Bone marrow aspirate smear:
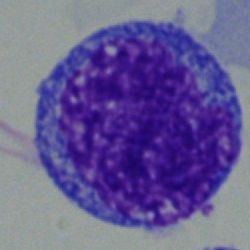Blast.